Bone marrow aspirate smear.
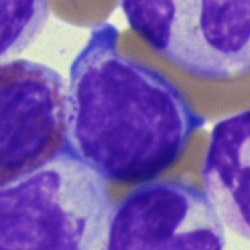 The morphological class is lymphocyte.